May-Grünwald-Giemsa/Pappenheim stain; bone marrow smear; cell of interest centered in the field:
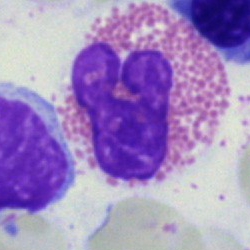 Classification: eosinophilic granulocyte.